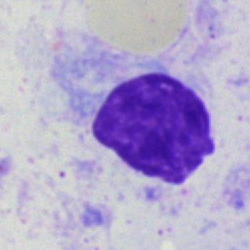Morphological class = artifact.